Bone marrow smear · cell of interest centered in the field
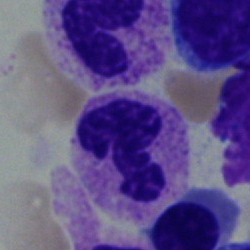

Neutrophil (segmented).